Bone marrow smear.
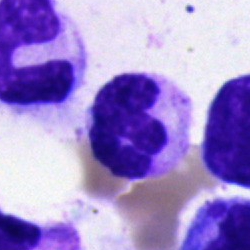Morphology → segmented neutrophil.